Bone marrow smear.
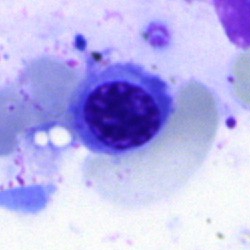

Nucleated red blood cell.